Bone marrow aspirate smear. Pappenheim-stained. 40× objective, oil immersion: 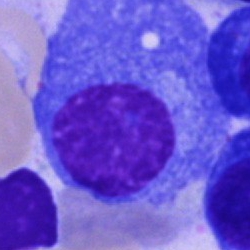 Q: What is the morphological classification of this cell?
A: Plasma cell.